250×250 px · bone marrow smear:
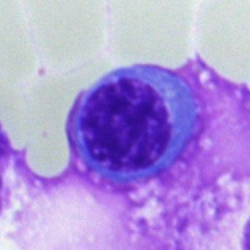

Q: Identify the cell.
A: It is a nucleated red blood cell.